Bone marrow smear. 250 by 250 pixels. Pappenheim-stained.
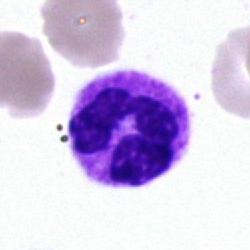

Cell at the center identified as a neutrophil (segmented).